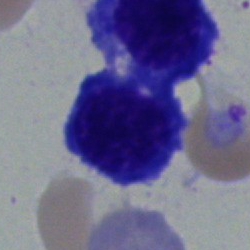 Q: What type of cell is this?
A: This is a nucleated red cell.